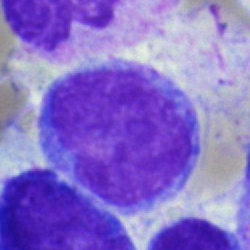

Bone marrow aspirate smear, cell at the center — blast.